Bone marrow aspirate smear — 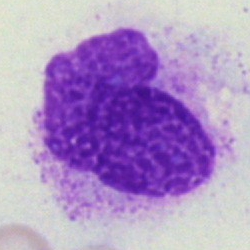

Cell — artifact.